Bone marrow smear.
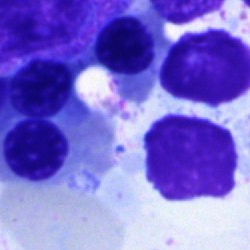

Specimen: bone marrow aspirate smear.
Cell type: artefact.